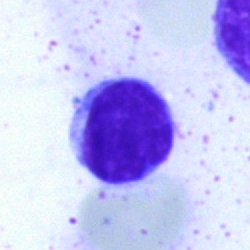 The cell is lymphocyte.